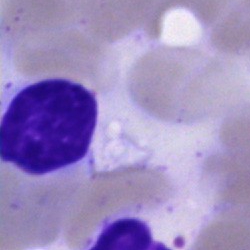This is an artefact.